Bone marrow aspirate smear: 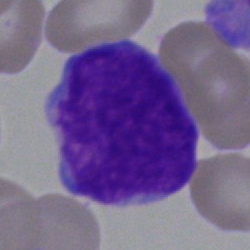
Cell type — blast cell.